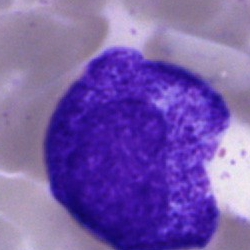

Q: What is the morphological classification of this cell?
A: This is a progranulocyte.